Peripheral blood film.
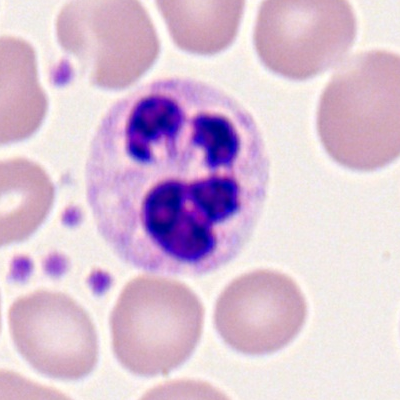Specimen: peripheral blood smear.
Cell: polymorphonuclear neutrophil.